Bone marrow aspirate smear
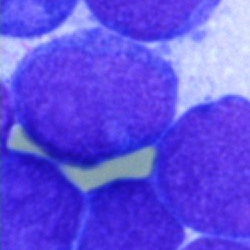
Cell — blast.